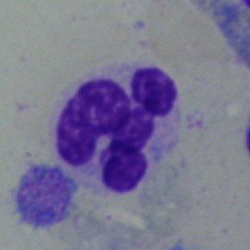 Specimen: bone marrow aspirate smear.
Cell type: neutrophil (segmented).
Lineage: myeloid.